40× objective, oil immersion · field centered on one cell · bone marrow aspirate smear:
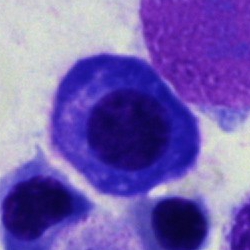Showing a plasmacyte.